400×400 px; peripheral blood film — 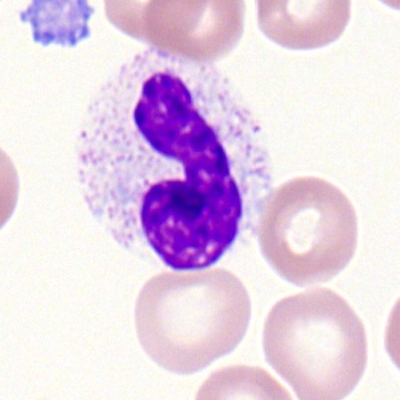

This is a polymorphonuclear neutrophil.